40× objective, oil immersion. Bone marrow aspirate smear
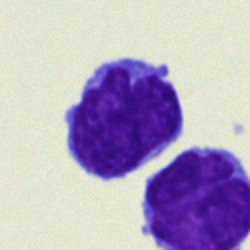 This is a lymphocyte.